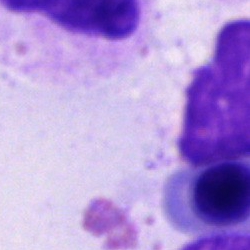 Classification — artifact.